Peripheral blood film — 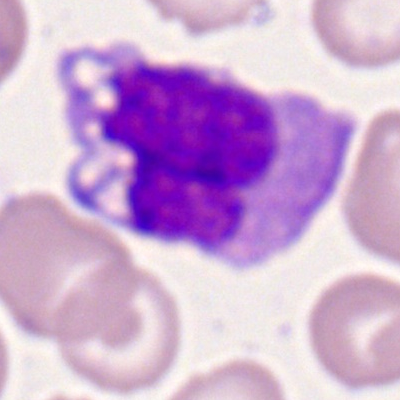
Q: Identify the cell.
A: It is a monocyte.